Bone marrow smear · May-Grünwald-Giemsa/Pappenheim stain — 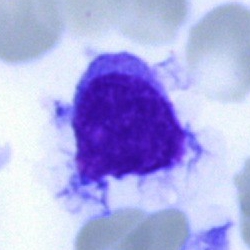 Q: What is the morphological classification of this cell?
A: This is a hairy cell.